Bone marrow aspirate smear — 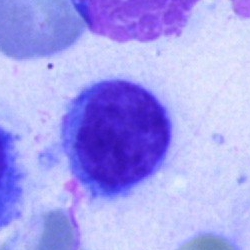
Q: Which cell type is shown here?
A: It is a lymphocyte.